Brightfield microscopy, 40× oil immersion · bone marrow smear — 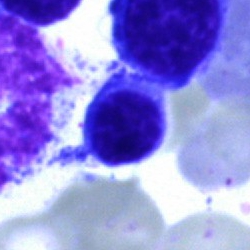

Specimen: bone marrow smear.
Classification: artifact.